Peripheral blood film — 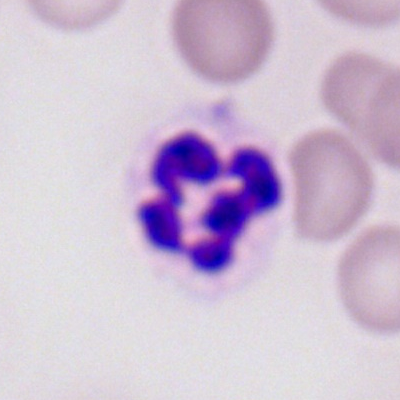 {"cell_type": "neutrophil (segmented)", "lineage": "myeloid"}